Bone marrow aspirate smear · single-cell crop · 250×250 px
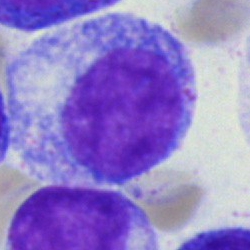
This is a progranulocyte.